40× objective, oil immersion; bone marrow smear.
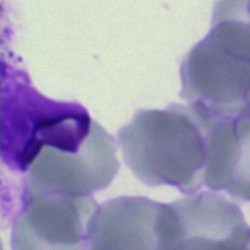Q: What is shown here?
A: Artefact.